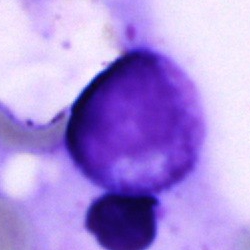
Impression — artefact.